Bone marrow smear. 40× objective, oil immersion
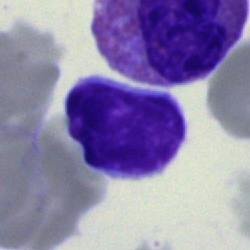

Cell at the center identified as a lymphocyte.